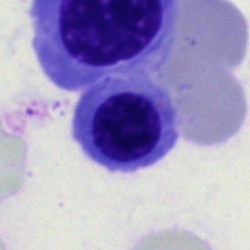
Morphological class: normoblast.